250×250 px · bone marrow smear · brightfield, 40× oil-immersion objective: 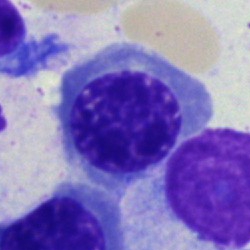
An erythroblast.